Pappenheim-stained · 250 by 250 pixels · bone marrow aspirate smear: 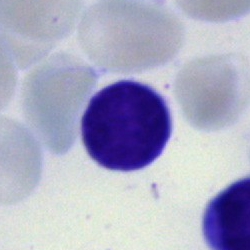{"cell_type": "lymphocyte", "lineage": "lymphoid"}